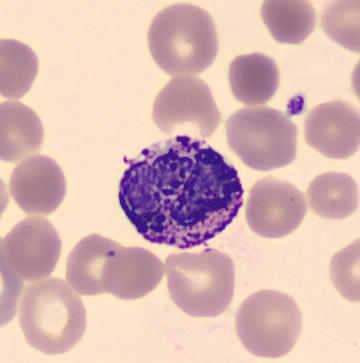
Cell type — basophil.